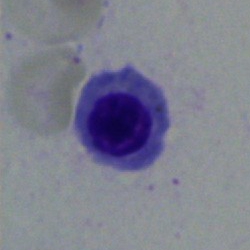 Single-cell crop from a bone marrow smear: erythroblast.